Bone marrow smear — 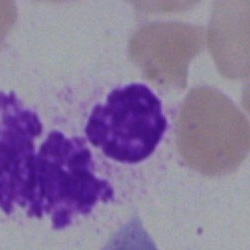
Cell type — artifact.